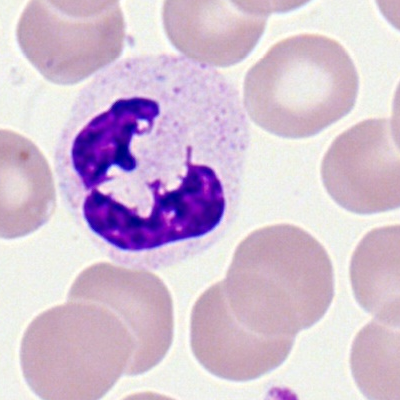 Q: What type of cell is this?
A: It is a polymorphonuclear neutrophil.